100× oil immersion. Peripheral blood film: 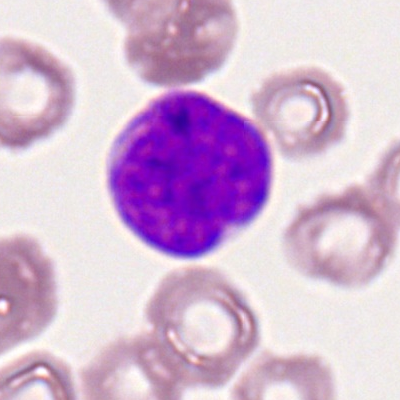Specimen: peripheral blood smear.
Cell: myeloid blast.
Lineage: myeloid.